Bone marrow aspirate smear; single-cell crop; 40× oil immersion.
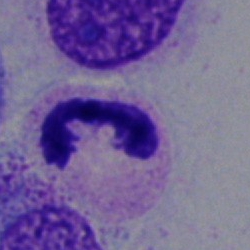

Cell at the center identified as a polymorphonuclear neutrophil.